Bone marrow aspirate smear:
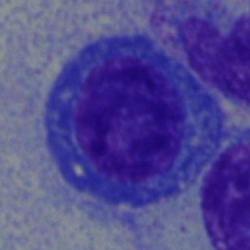 Cell: plasmacyte.